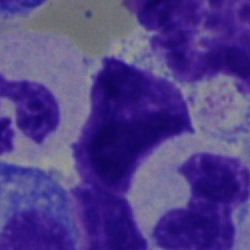
Cell at the center identified as an artifact.